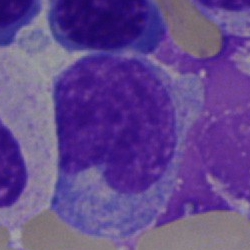A monocyte.